Bone marrow aspirate smear — 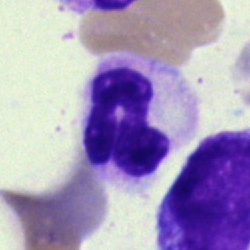Q: What type of cell is this?
A: It is a polymorphonuclear neutrophil.